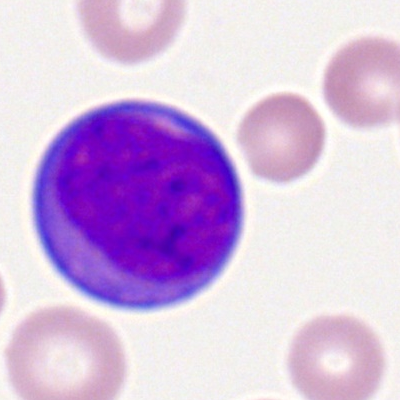
A myeloid blast on a peripheral blood smear.